Bone marrow aspirate smear · 250×250 px.
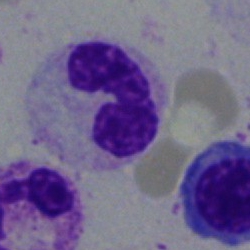Q: What is the morphological classification of this cell?
A: A stab cell.